Pappenheim-stained. Cropped around one cell. Bone marrow aspirate smear: 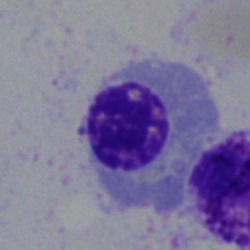 Cell — erythroblast.